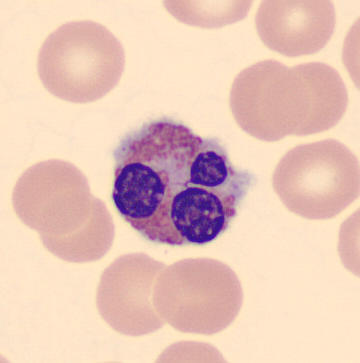Peripheral blood smear showing an eosinophilic granulocyte.